Bone marrow aspirate smear:
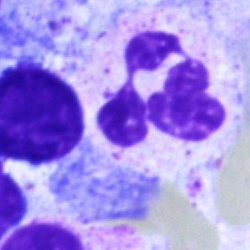
Q: What is shown here?
A: Segmented neutrophil.